Bone marrow aspirate smear. 250×250 px: 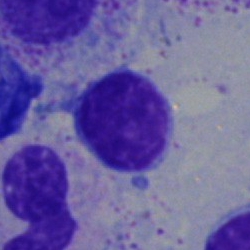

Lymphocyte.